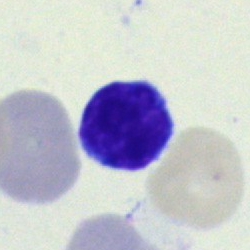

Showing a lymphocyte.